Bone marrow smear
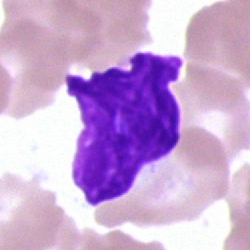

The cell shown is an artifact.